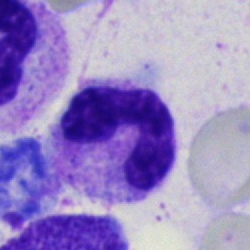Single-cell crop from a bone marrow smear: stab cell.